Bone marrow aspirate smear: 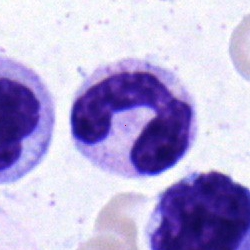

Classification: segmented neutrophil.